Bone marrow aspirate smear.
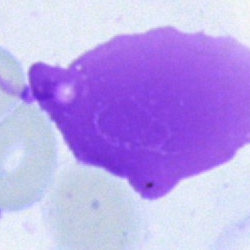The cell shown is an artefact.